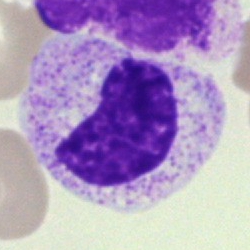 Q: What cell is this?
A: This is a metamyelocyte.